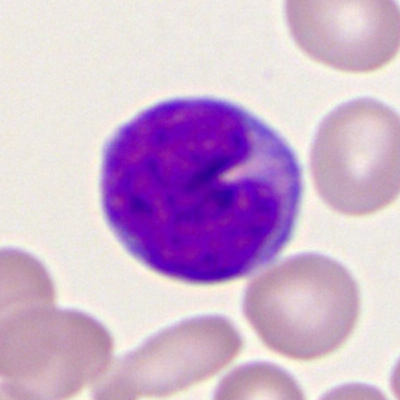 Peripheral blood film, cell at the center — myeloblast.